250×250 · bone marrow aspirate smear · field centered on one cell.
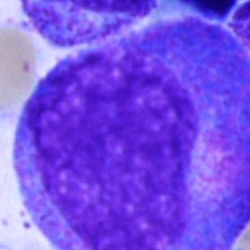
A progranulocyte.